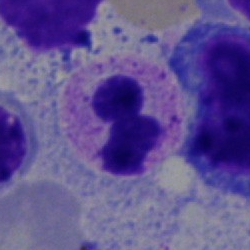 Q: What is the morphological classification of this cell?
A: Segmented neutrophil.